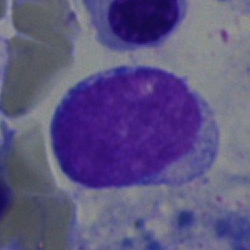

Specimen: bone marrow aspirate smear.
Cell type: blast.